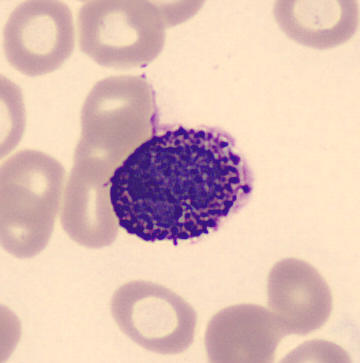

Identified as a basophilic granulocyte. Preparation: May Grünwald-Giemsa stain. Peripheral blood film. Cell of interest centered in the field.